Bone marrow aspirate smear · 40× objective, oil immersion · 250×250 — 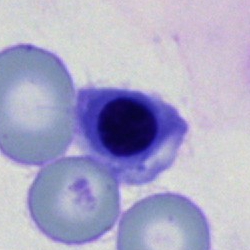
Q: What is the morphological classification of this cell?
A: An erythroblast.